Bone marrow aspirate smear
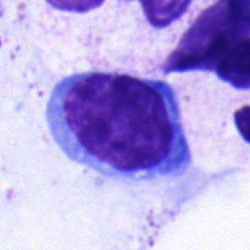 Cell at the center identified as a lymphocyte.